Bone marrow aspirate smear — 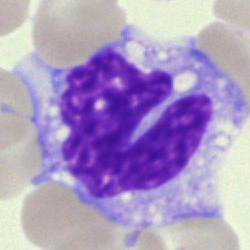

Showing a monocyte.